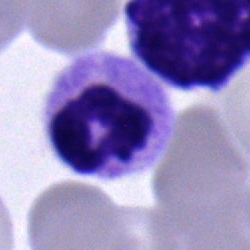
Single-cell crop from a bone marrow smear: polymorphonuclear neutrophil.